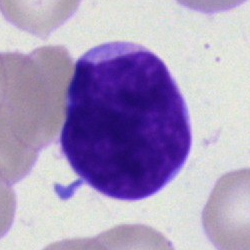
{"cell_type": "lymphocyte", "lineage": "lymphoid"}